Bone marrow smear — 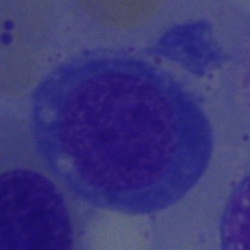 The cell type is normoblast.